Brightfield microscopy, 40× oil immersion · bone marrow aspirate smear
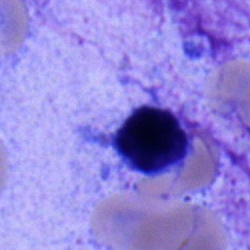

{"cell_type": "lymphocyte"}